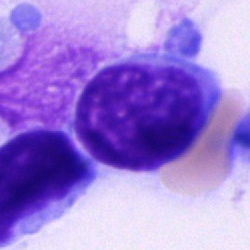Q: Which cell type is shown here?
A: Blast cell.